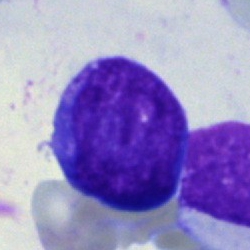 Cell: blast cell.